Bone marrow smear; 250×250 px — 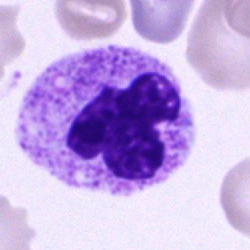
Morphological class = neutrophil (segmented).